May-Grünwald-Giemsa stain · bone marrow aspirate smear
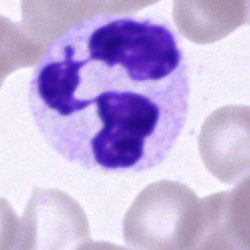
Specimen: bone marrow aspirate smear.
Classification: polymorphonuclear neutrophil.